Bone marrow aspirate smear — 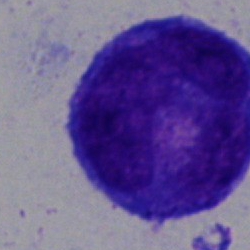 Showing a blast.